Cropped around one cell. May-Grünwald-Giemsa/Pappenheim stain. Bone marrow smear.
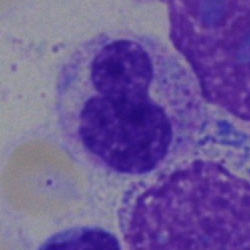
The classification is neutrophil (band).